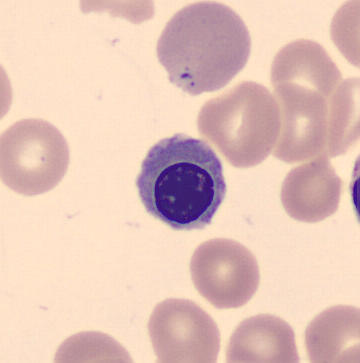Preparation: Peripheral blood film.

Morphology — nucleated red blood cell.